Bone marrow smear. Image size 250×250.
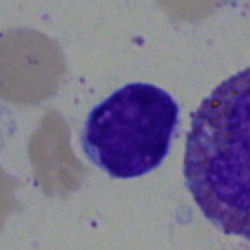A lymphocyte.